Bone marrow aspirate smear:
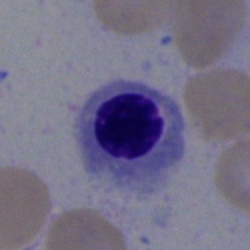

Specimen: bone marrow smear.
Morphological class: nucleated red cell.
Lineage: erythroid.